Bone marrow aspirate smear.
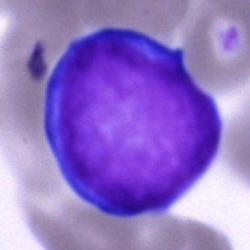A blast.